250×250 px. Bone marrow aspirate smear: 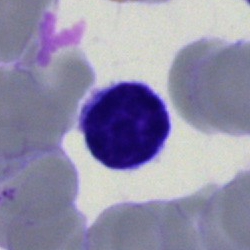

Morphology consistent with a lymphocyte.